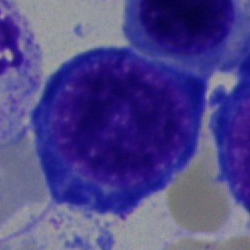{"cell_type": "proerythroblast"}